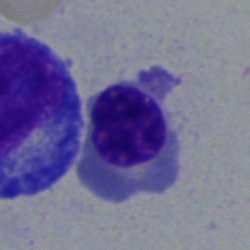The cell type is normoblast.